Bone marrow smear; May-Grünwald-Giemsa/Pappenheim stain; cell of interest centered in the field — 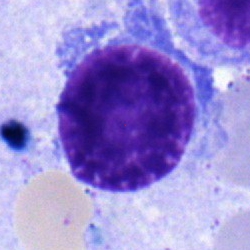 Cell type = lymphocyte.